Bone marrow smear — 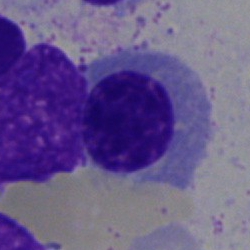 Q: What type of cell is this?
A: Nucleated red blood cell.